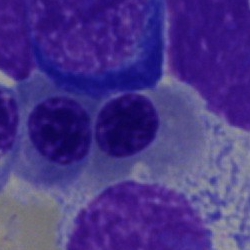
The classification is nucleated red cell.